Field centered on one cell · 400×400 px · peripheral blood smear.
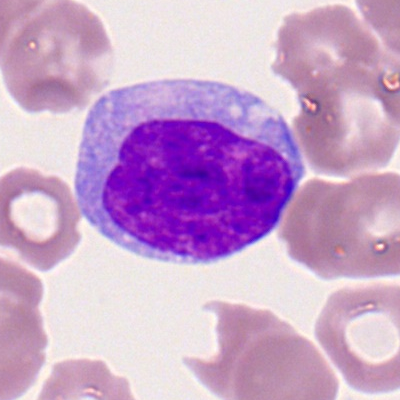

Monocyte.